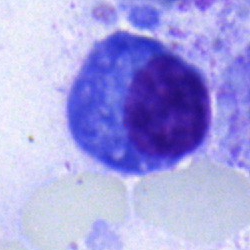 Showing a plasma cell.